Bone marrow smear: 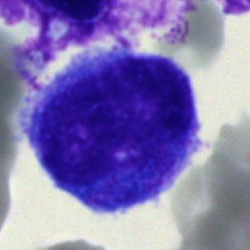 The classification is progranulocyte.